Bone marrow aspirate smear: 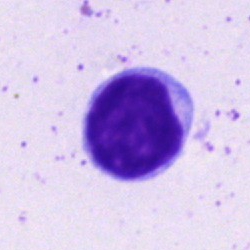

Cell type — lymphocyte.